40× objective, oil immersion. Single-cell crop. Bone marrow aspirate smear
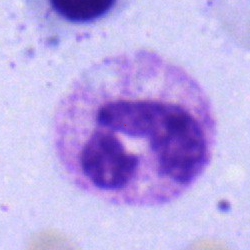
The cell type is neutrophil (segmented).